Bone marrow aspirate smear. May-Grünwald-Giemsa/Pappenheim stain.
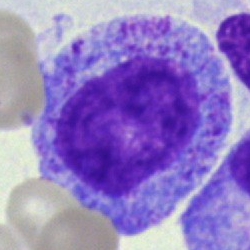

Specimen: bone marrow smear.
Morphological class: promyelocyte.